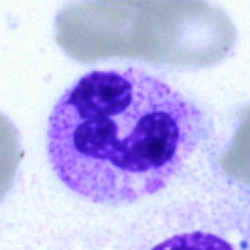
Cell at the center identified as a polymorphonuclear neutrophil.